Bone marrow aspirate smear:
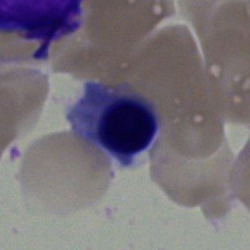 Cell — erythroblast.